Bone marrow aspirate smear — 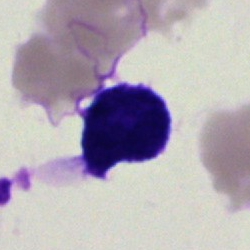

Specimen: bone marrow aspirate smear.
Morphological class: artefact.